MGG-stained; 250×250; bone marrow smear.
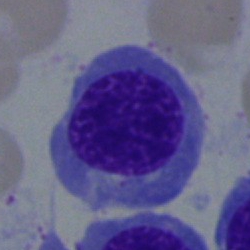Q: What is the morphological classification of this cell?
A: This is a normoblast.